Peripheral blood smear: 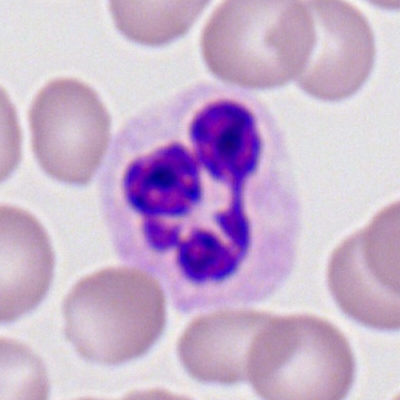
This is a segmented neutrophil.